MGG-stained. Bone marrow smear:
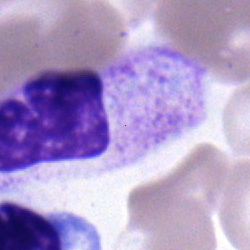

Morphology → band-form neutrophil.